400×400; peripheral blood film
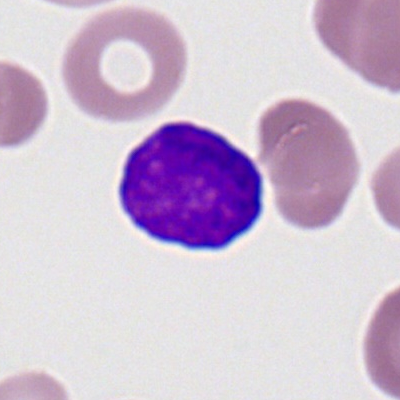

Morphology consistent with a lymphocyte.